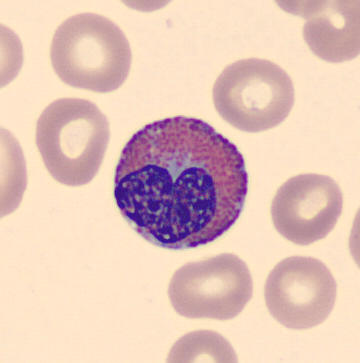
Preparation: Single-cell crop. Peripheral blood film.
Identified as an eosinophil.